Field centered on one cell; bone marrow aspirate smear: 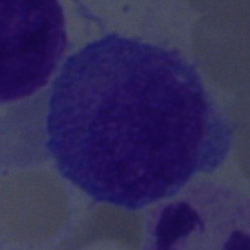Cell at the center identified as a progranulocyte.